Bone marrow aspirate smear
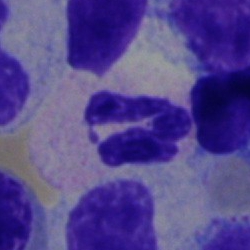Impression → neutrophil (segmented).